May-Grünwald-Giemsa stain. Bone marrow aspirate smear: 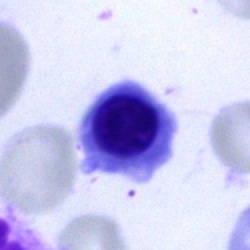

Q: Identify the cell.
A: It is a nucleated red cell.